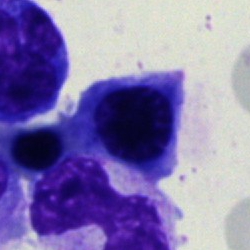{"cell_type": "normoblast", "lineage": "erythroid"}